Pappenheim-stained; bone marrow smear; 250 by 250 pixels: 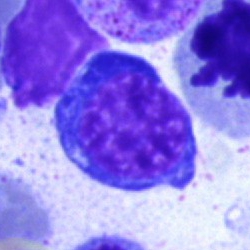
Morphological class — nucleated red blood cell.